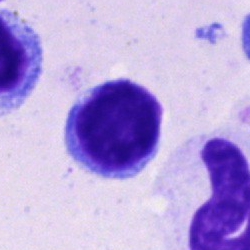Cell at the center identified as a lymphocyte.